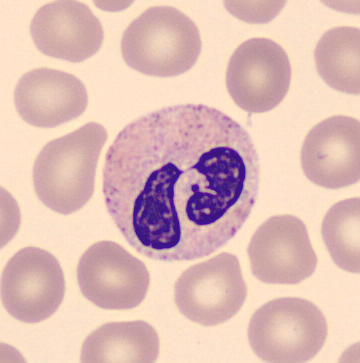Identified as a neutrophil (segmented).
MGG-stained; peripheral blood film.